Cell of interest centered in the field · bone marrow aspirate smear · 40× objective, oil immersion:
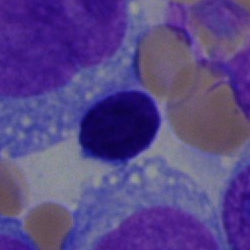

Classification = lymphocyte.